Bone marrow smear
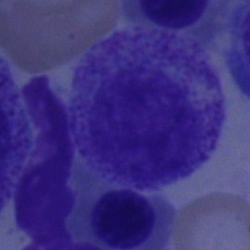

Specimen: bone marrow aspirate smear.
Cell type: myelocyte.
Lineage: myeloid.